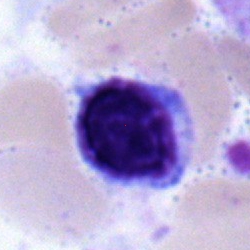 A lymphocyte.